Cell of interest centered in the field · brightfield microscopy, 40× oil immersion · bone marrow smear:
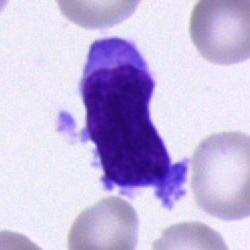 A lymphocyte.